Bone marrow aspirate smear; May-Grünwald-Giemsa/Pappenheim stain — 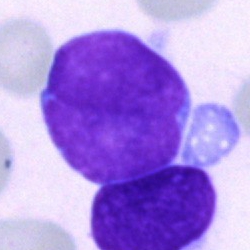 A blast cell.